Bone marrow smear. May-Grünwald-Giemsa/Pappenheim stain.
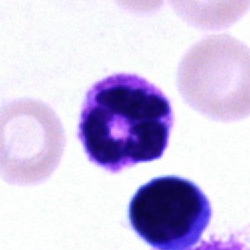 Specimen: bone marrow aspirate smear.
Classification: polymorphonuclear neutrophil.
Lineage: myeloid.